Brightfield, 40× oil-immersion objective · bone marrow aspirate smear: 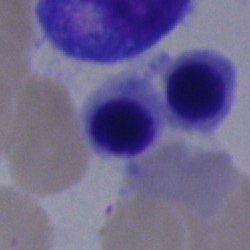

Morphological class — nucleated red cell.